Brightfield microscopy, 40× oil immersion · bone marrow smear
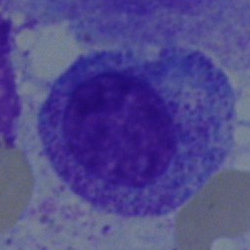

Cell — myelocyte.